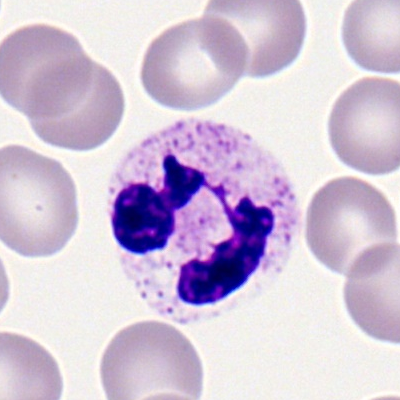
Impression — segmented neutrophil.